Bone marrow aspirate smear.
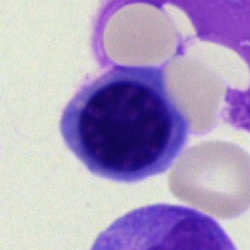
Q: What type of cell is this?
A: Normoblast.